Bone marrow smear.
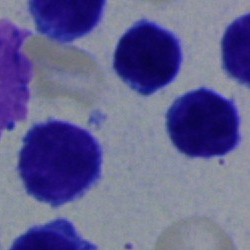

Cell = lymphocyte.